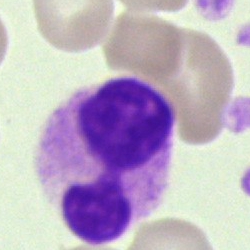

Morphology consistent with an unidentifiable cell.